Bone marrow smear. MGG-stained. Brightfield, 40× oil-immersion objective — 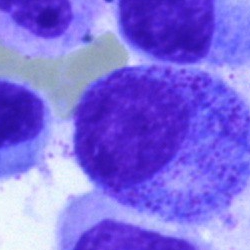
Morphology → progranulocyte.